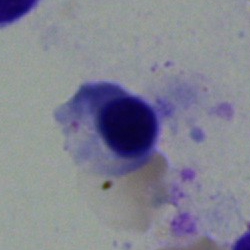
Bone marrow smear showing an erythroblast.